Bone marrow aspirate smear: 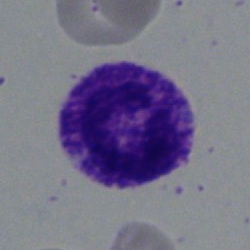Showing a segmented neutrophil.